Bone marrow smear.
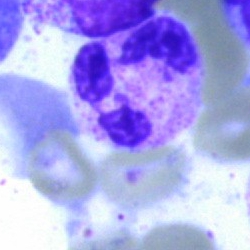Morphology consistent with a neutrophil (segmented).